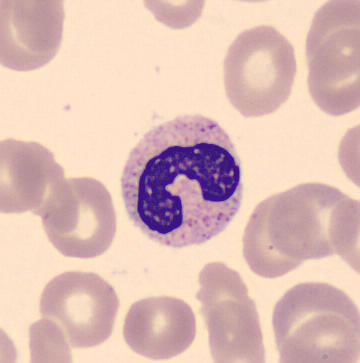 Specimen: peripheral blood smear.
Cell: band-form neutrophil.
Lineage: myeloid.